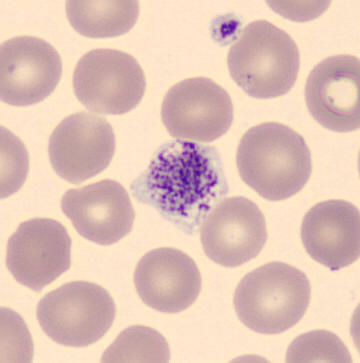 A platelet.
CellaVision DM96 · peripheral blood film.